250×250 · bone marrow smear — 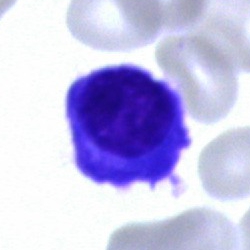Cell — plasmacyte.